Bone marrow aspirate smear
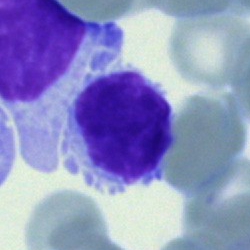
The cell shown is a lymphocyte.